Bone marrow smear — 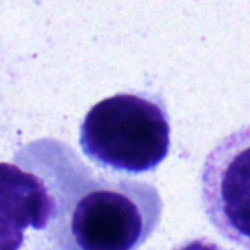
Cell type = lymphocyte.